Bone marrow smear
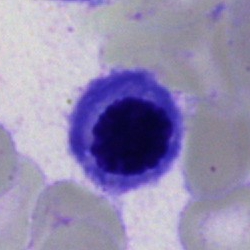Showing a nucleated red cell.